Bone marrow smear — 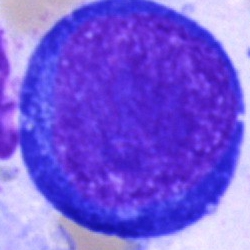 Cell type: pronormoblast.